400 by 400 pixels · cell of interest centered in the field · peripheral blood smear: 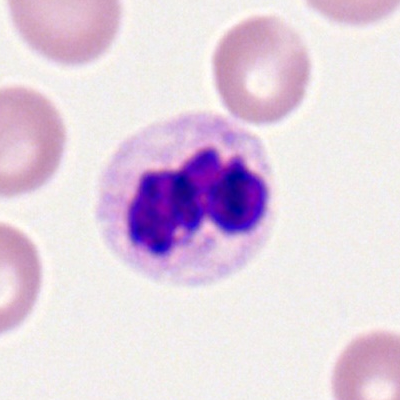
Q: What is shown here?
A: This is a segmented neutrophil.